Peripheral blood smear. Image size 400×400. Brightfield, 100× oil-immersion objective: 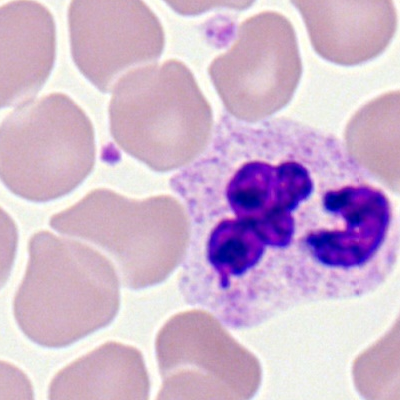Showing a segmented neutrophil.